Bone marrow smear:
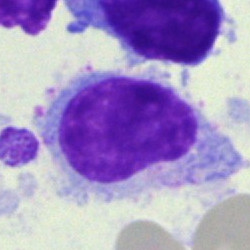

Q: Identify the cell.
A: A hairy cell.